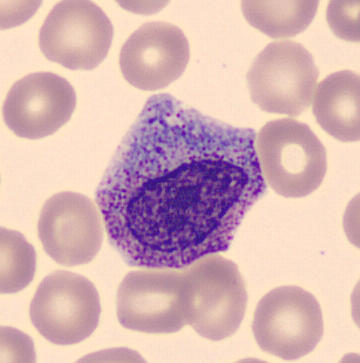The cell type is myelocyte.